Bone marrow smear — 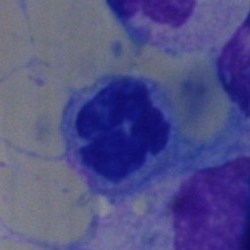
Artifact.